Bone marrow smear — 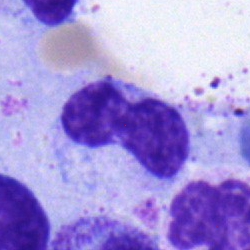
Impression → band neutrophil.